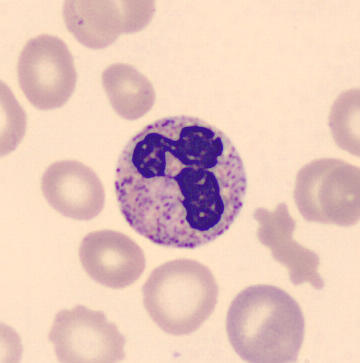 Acquisition: Peripheral blood film.

The cell type is polymorphonuclear neutrophil.